Bone marrow aspirate smear:
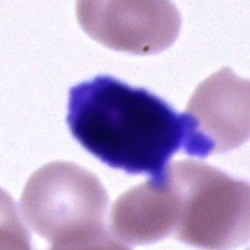Cell — unidentifiable cell.